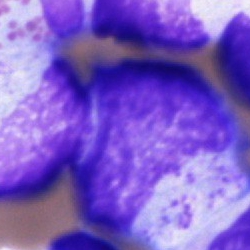This is a progranulocyte.